Bone marrow smear; 250 by 250 pixels.
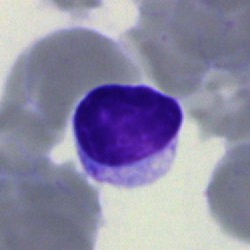 A lymphocyte.